Brightfield, 40× oil-immersion objective; bone marrow aspirate smear — 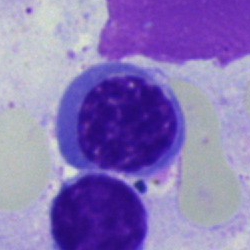 Showing an erythroblast.